Cropped around one cell; peripheral blood film; Romanowsky-stained:
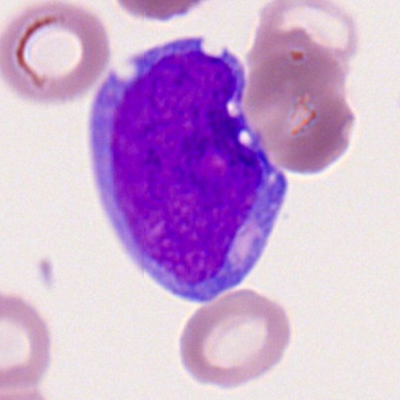

A myeloid blast.